Peripheral blood smear:
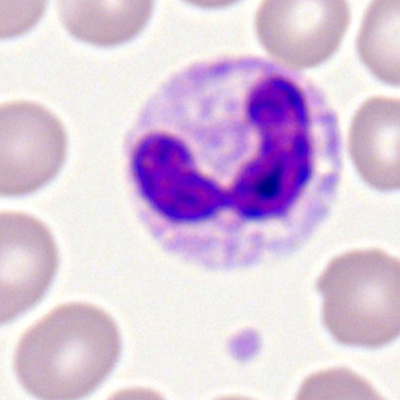

Specimen: peripheral blood smear.
Cell type: neutrophil (segmented).
Lineage: myeloid.